Bone marrow smear; 250×250:
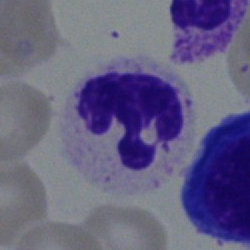 Specimen: bone marrow aspirate smear.
Cell type: neutrophil (segmented).